400×400 px; peripheral blood smear; Romanowsky stain.
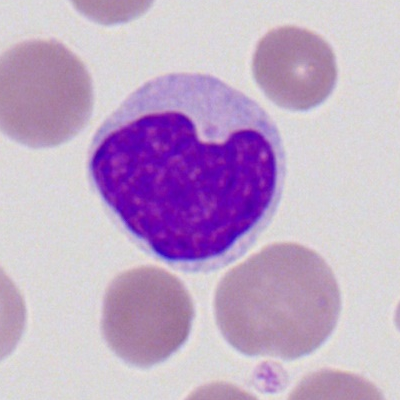 Specimen: peripheral blood film.
Cell type: typical lymphocyte.